Bone marrow aspirate smear. 250 by 250 pixels
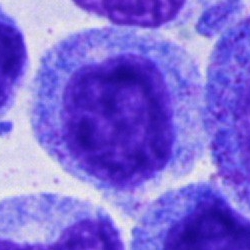Morphology consistent with a promyelocyte.